Bone marrow smear: 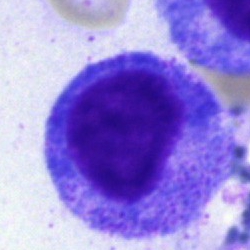 Q: What is the morphological classification of this cell?
A: A promyelocyte.